Bone marrow aspirate smear — 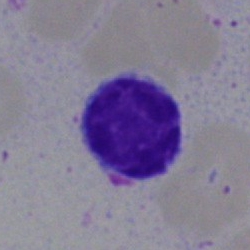

{"cell_type": "lymphocyte", "lineage": "lymphoid"}